Bone marrow aspirate smear; field centered on one cell; 40× oil immersion
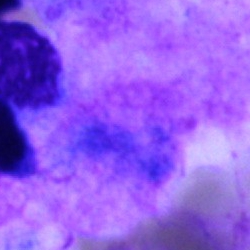 Cell at the center identified as an artifact.